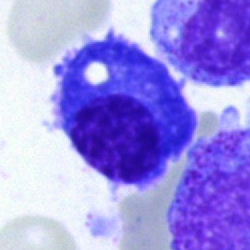The classification is plasmacyte.